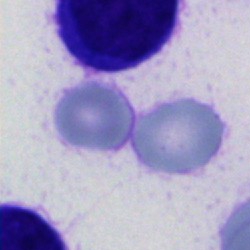 Cell = other cell type.